Bone marrow smear
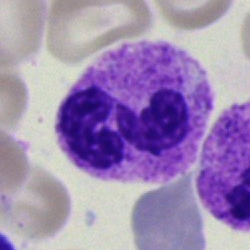

Neutrophil (segmented).